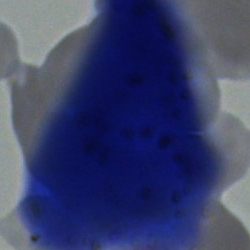
Specimen: bone marrow aspirate smear.
Classification: artifact.